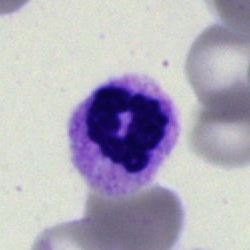 Specimen: bone marrow smear.
Classification: polymorphonuclear neutrophil.
Lineage: myeloid.